Bone marrow aspirate smear.
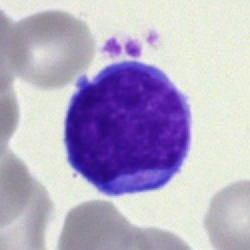 The classification is blast cell.